Bone marrow smear — 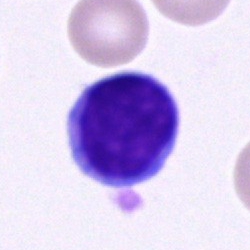Morphological class = lymphocyte.